Bone marrow smear — 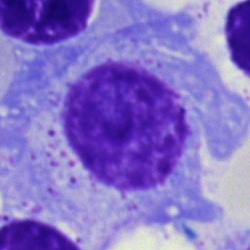The cell shown is a plasmacyte.